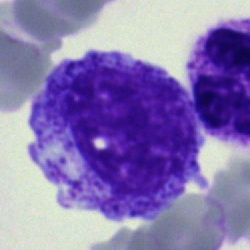

A promyelocyte.